Cropped around one cell. Brightfield microscopy, 40× oil immersion. Bone marrow smear:
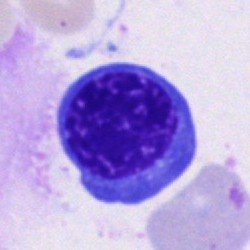 A nucleated red blood cell.